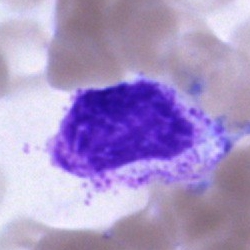

Cell type = unidentifiable cell.